Bone marrow aspirate smear: 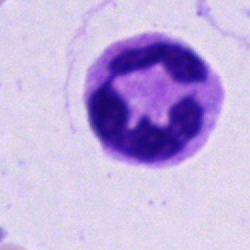
The classification is neutrophil (segmented).